Brightfield microscopy, 40× oil immersion. Bone marrow smear. 250×250 px:
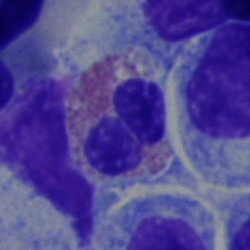

The cell is eosinophilic granulocyte.